Peripheral blood film; Romanowsky-stained
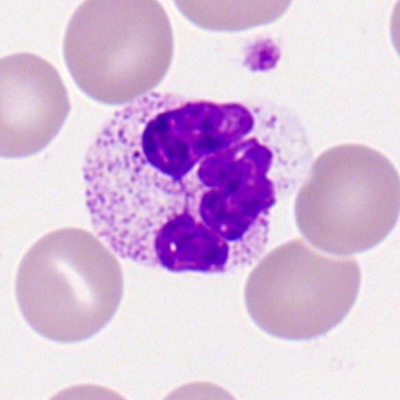
{"cell_type": "neutrophil (segmented)", "lineage": "myeloid"}